Bone marrow smear — 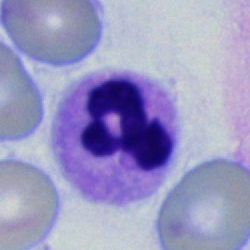Classification: segmented neutrophil.